May-Grünwald-Giemsa/Pappenheim stain. Bone marrow smear:
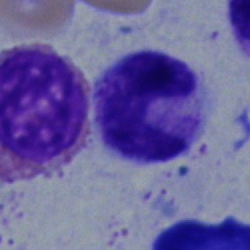 Impression — band-form neutrophil.